Bone marrow smear · 250×250:
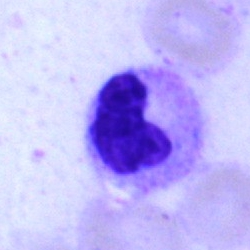

Impression → band neutrophil.